Bone marrow aspirate smear; May-Grünwald-Giemsa/Pappenheim stain; cropped around one cell — 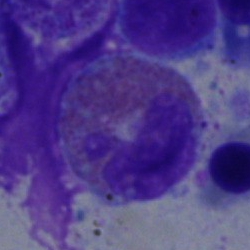 Eosinophilic granulocyte.